Bone marrow aspirate smear. May-Grünwald-Giemsa/Pappenheim stain — 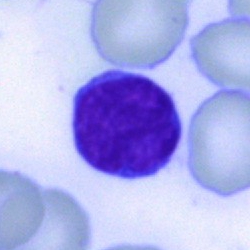 Morphology consistent with a lymphocyte.